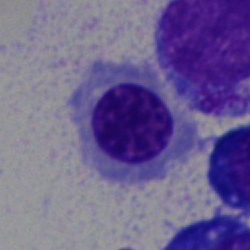 Morphology — erythroblast.